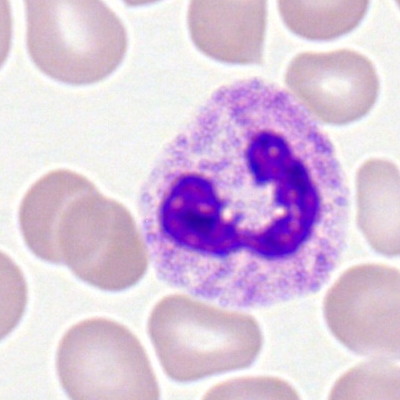Segmented neutrophil.